Peripheral blood smear:
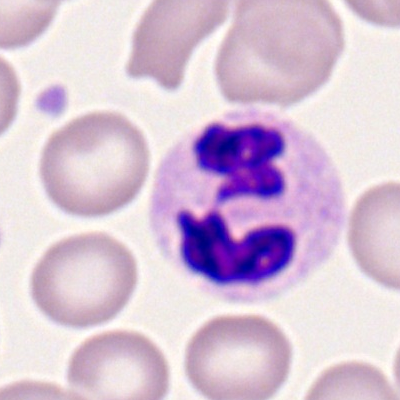 A polymorphonuclear neutrophil.